Bone marrow aspirate smear; 40× objective, oil immersion.
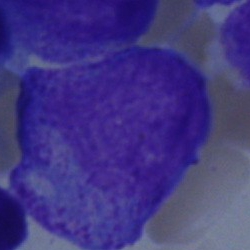

Q: Which cell type is shown here?
A: It is a progranulocyte.